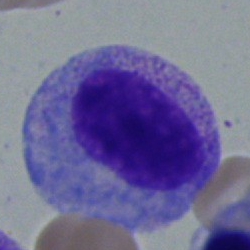

{"cell_type": "metamyelocyte", "lineage": "myeloid"}